May-Grünwald-Giemsa-stained · peripheral blood smear · 360×363 — 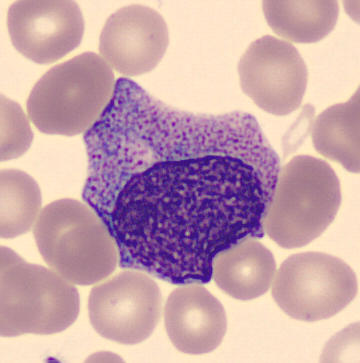 Q: Identify the cell.
A: It is a promyelocyte.